Bone marrow smear · 250 by 250 pixels · brightfield, 40× oil-immersion objective
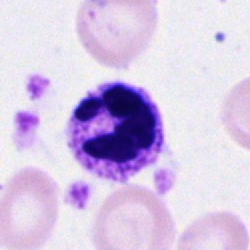
Q: What is the morphological classification of this cell?
A: A polymorphonuclear neutrophil.